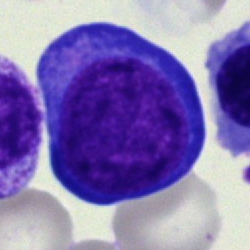 Q: What cell is this?
A: Proerythroblast.